Bone marrow aspirate smear: 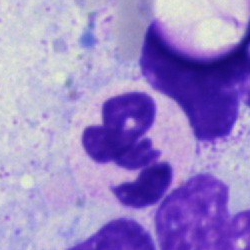 This is a polymorphonuclear neutrophil.